Field centered on one cell · brightfield microscopy, 40× oil immersion · bone marrow smear.
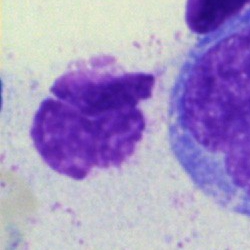

Q: What is shown here?
A: An artifact.